Bone marrow aspirate smear — 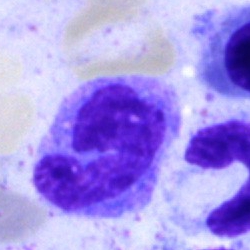Impression → monocyte.